Bone marrow smear: 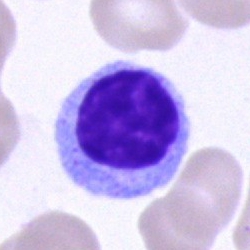Cell type = lymphocyte.